Bone marrow smear:
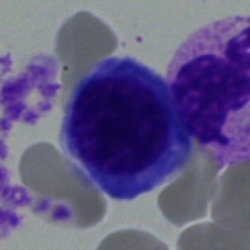

Showing an erythroblast.